Bone marrow aspirate smear — 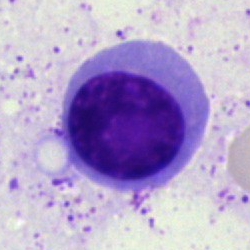 Normoblast.